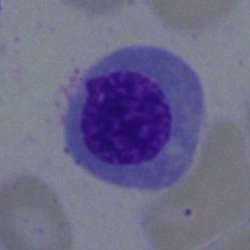
Q: What cell is this?
A: This is an erythroblast.